Bone marrow aspirate smear:
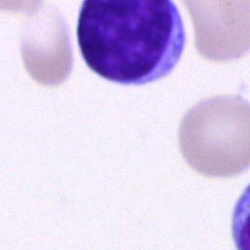
Classification — lymphocyte.